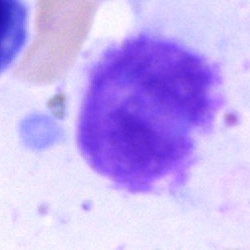 The cell is artefact.